Bone marrow aspirate smear · 250×250 px · brightfield, 40× oil-immersion objective
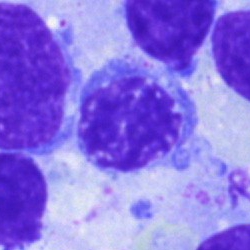
{"cell_type": "normoblast"}